Bone marrow smear — 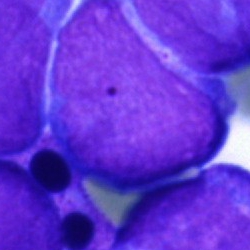

Cell at the center identified as a blast.